Bone marrow smear: 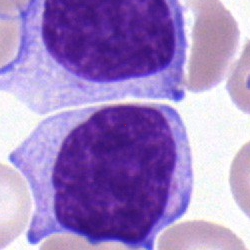

Specimen: bone marrow smear.
Cell type: lymphocyte.